Bone marrow smear
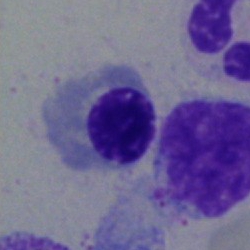 Morphological class = erythroblast.